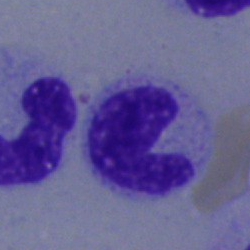Single-cell crop from a bone marrow smear: stab cell.